Bone marrow aspirate smear.
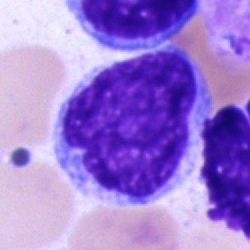 Cell type: blast.